40× objective, oil immersion. Bone marrow smear: 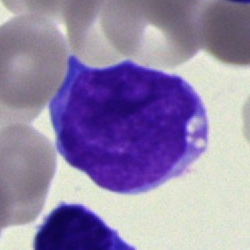
Q: Which cell type is shown here?
A: Blast cell.